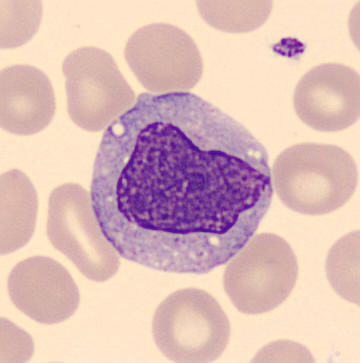
Q: What is the morphological classification of this cell?
A: It is a monocyte.